Bone marrow aspirate smear:
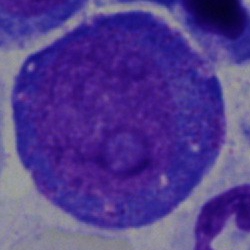 Specimen: bone marrow aspirate smear.
Classification: progranulocyte.
Lineage: myeloid.